400×400 px. Peripheral blood film.
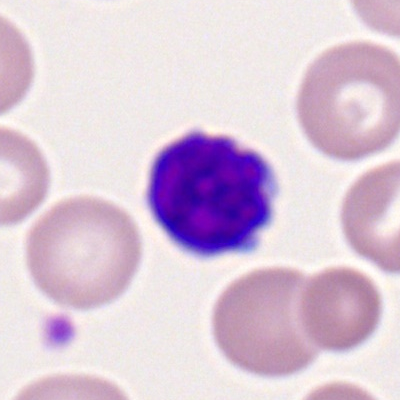Cell type = lymphocyte.